Bone marrow aspirate smear; 250×250 px:
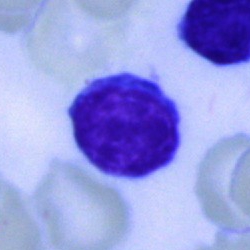 Classification = lymphocyte.